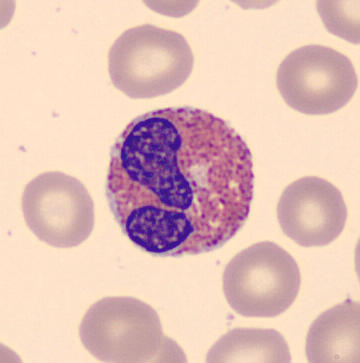 Classification = eosinophil. Preparation: Peripheral blood film. 360 by 363 pixels.